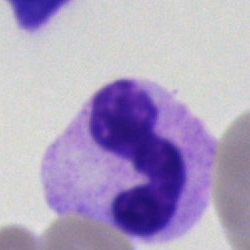
Morphology — neutrophil (segmented).